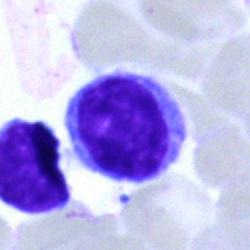
Q: Which cell type is shown here?
A: Lymphocyte.